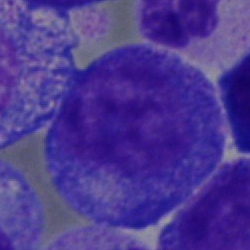

Morphology → promyelocyte.